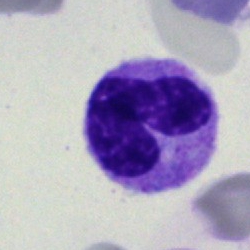 Bone marrow aspirate smear, cell at the center — band-form neutrophil.